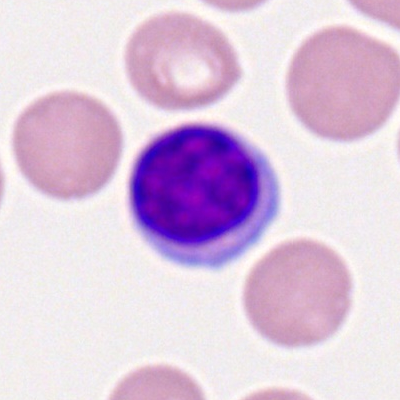
The cell shown is a lymphocyte.